Bone marrow smear. MGG-stained.
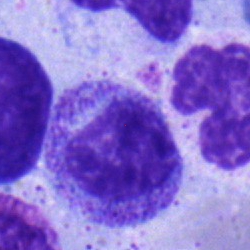A myelocyte.